Bone marrow smear. 40× objective, oil immersion.
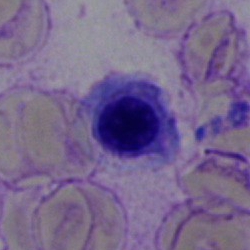
Nucleated red blood cell.